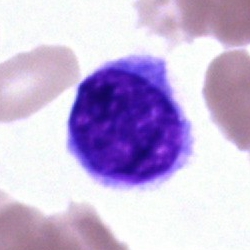 Classification: hairy cell.